Bone marrow smear; May-Grünwald-Giemsa stain — 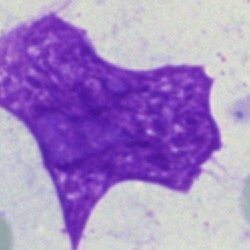
Q: What is shown here?
A: It is an artefact.